Bone marrow smear: 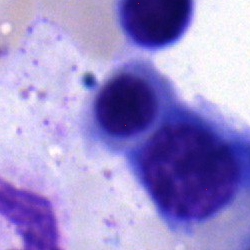

Classification — normoblast.